Bone marrow aspirate smear: 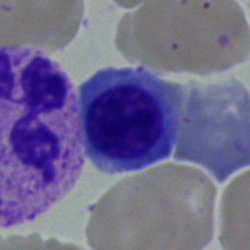

Morphology consistent with a nucleated red blood cell.